Bone marrow aspirate smear: 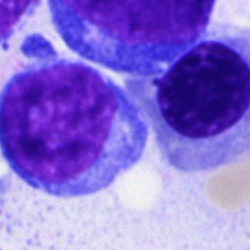Q: Which cell type is shown here?
A: It is a blast.